Brightfield microscopy, 40× oil immersion; bone marrow aspirate smear.
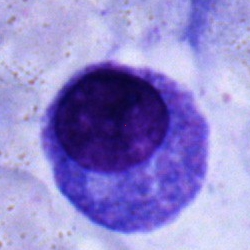

The cell is promyelocyte.